Bone marrow aspirate smear
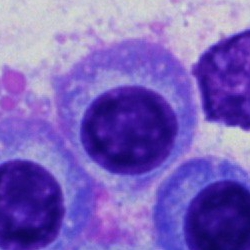
Q: What is the morphological classification of this cell?
A: A plasmacyte.